Romanowsky-stained · peripheral blood film: 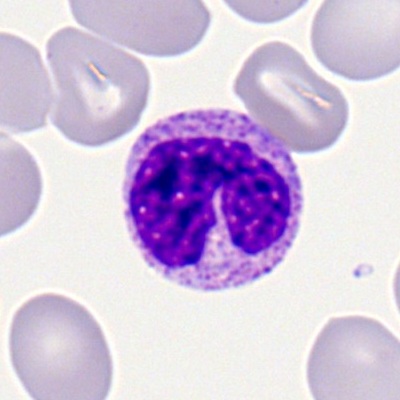Morphology consistent with a neutrophil (segmented).